250×250 px. May-Grünwald-Giemsa/Pappenheim stain. Bone marrow smear
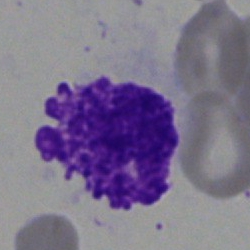
Specimen: bone marrow aspirate smear.
Cell: artifact.